Peripheral blood smear. Romanowsky-type stain: 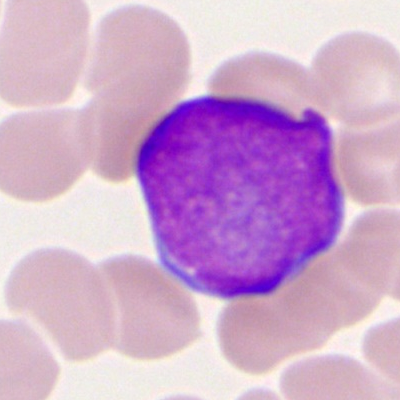Morphology — myeloblast.